Bone marrow aspirate smear. Pappenheim-stained. Single-cell crop.
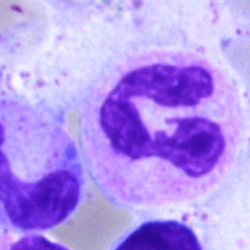 Q: What is shown here?
A: Segmented neutrophil.